Bone marrow smear — 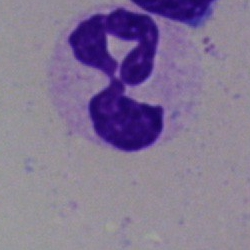

Cell at the center identified as a polymorphonuclear neutrophil.